Peripheral blood smear: 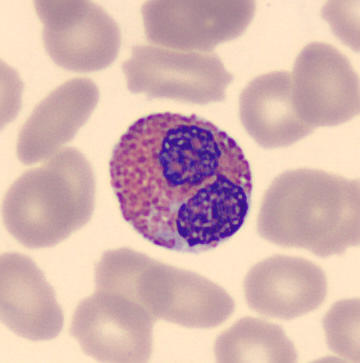Q: What is shown here?
A: Eosinophil.